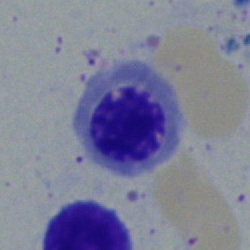Q: Which cell type is shown here?
A: This is a nucleated red blood cell.